250×250 px; 40× objective, oil immersion; bone marrow aspirate smear.
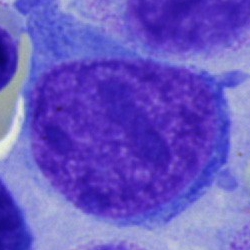Cell: proerythroblast.